Bone marrow smear: 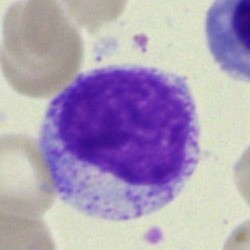
{"cell_type": "myelocyte", "lineage": "myeloid"}